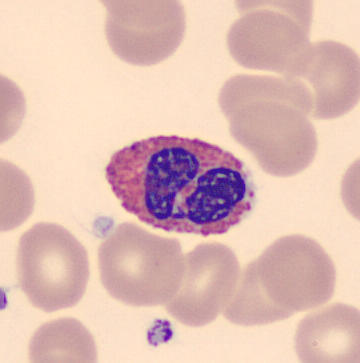 Cell type: eosinophil.